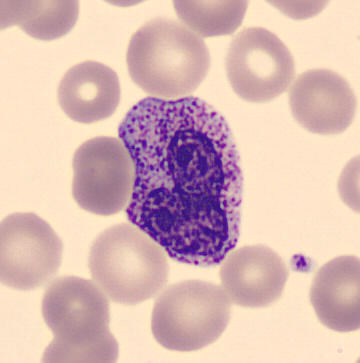

Q: What cell is this?
A: Metamyelocyte.

Preparation: Peripheral blood smear.